40× oil immersion · bone marrow aspirate smear:
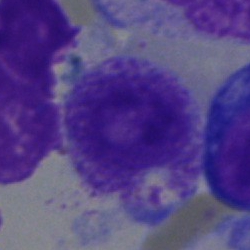A myelocyte.